Cropped around one cell. Bone marrow aspirate smear.
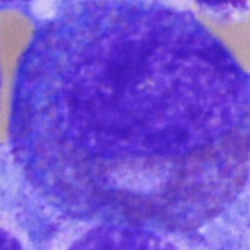This is an eosinophil.